Peripheral blood smear — 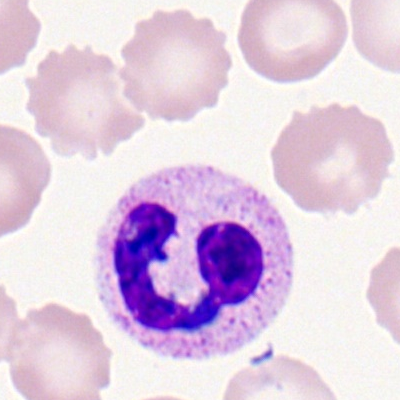Classification = segmented neutrophil.